Bone marrow aspirate smear · 40× oil immersion: 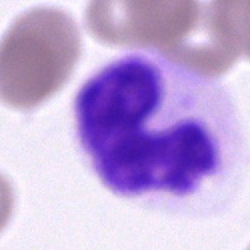
Morphology — neutrophil (band).